Peripheral blood film; 360 by 363 pixels
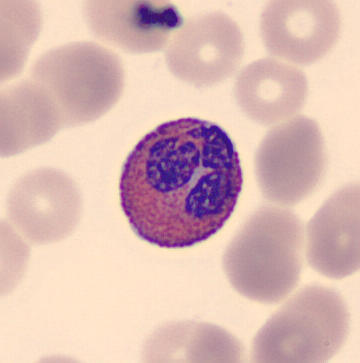

The morphological class is eosinophilic granulocyte.